250×250 px. Bone marrow aspirate smear:
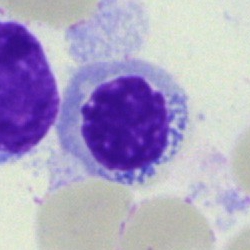

Q: What cell is this?
A: It is a nucleated red blood cell.